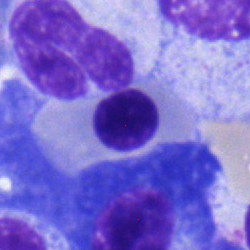

The cell is erythroblast.